Bone marrow smear · 250×250 px:
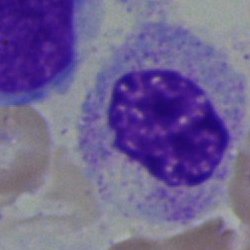
Specimen: bone marrow smear.
Classification: myelocyte.